Bone marrow aspirate smear — 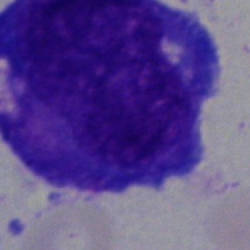A blast cell.